Cell of interest centered in the field; bone marrow aspirate smear — 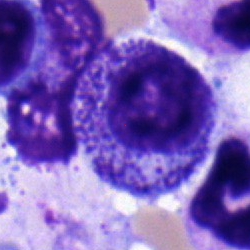

Cell at the center identified as a myelocyte.